MGG-stained · 250 by 250 pixels · bone marrow smear.
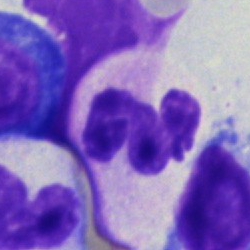Q: Which cell type is shown here?
A: Polymorphonuclear neutrophil.